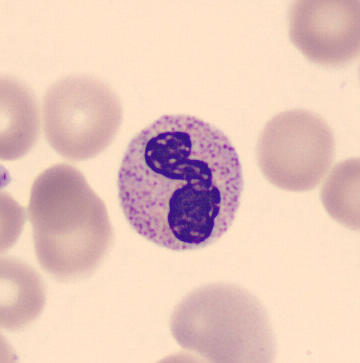Cell at the center identified as a band-form neutrophil.